Bone marrow smear.
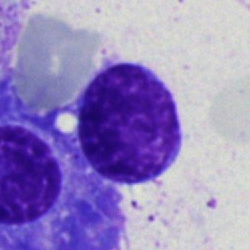 Specimen: bone marrow aspirate smear.
Cell type: lymphocyte.
Lineage: lymphoid.